Cell of interest centered in the field; peripheral blood smear
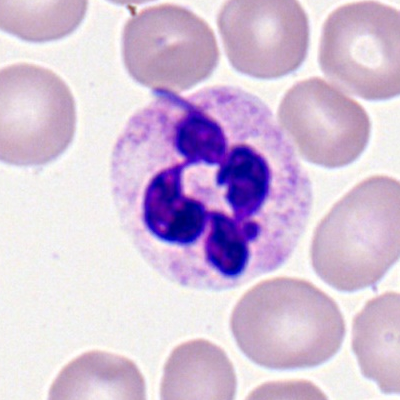
Morphology consistent with a neutrophil (segmented).